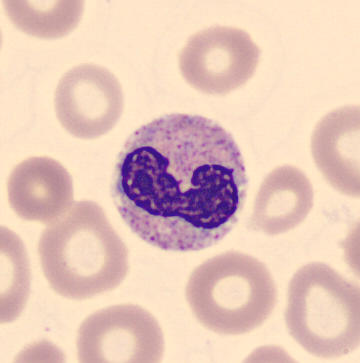

Image: Peripheral blood film.

Classification: neutrophil (band).